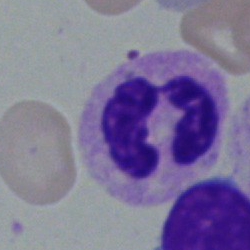

A polymorphonuclear neutrophil on a bone marrow smear.